Bone marrow aspirate smear; May-Grünwald-Giemsa/Pappenheim stain
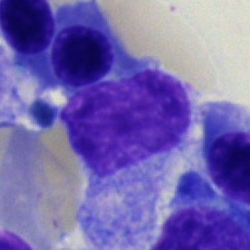 Morphology — unidentifiable cell.